250×250 px; bone marrow aspirate smear; cropped around one cell
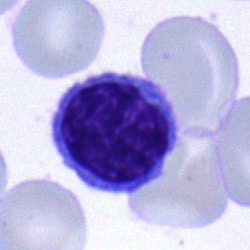

This is a lymphocyte.